Bone marrow aspirate smear. Brightfield, 40× oil-immersion objective.
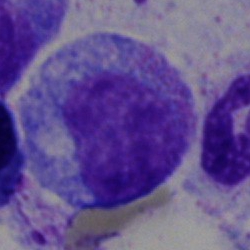 Q: What is the morphological classification of this cell?
A: Promyelocyte.